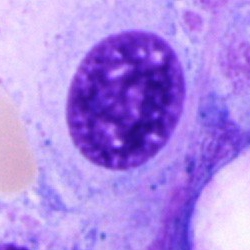 Specimen: bone marrow aspirate smear.
Cell: artifact.